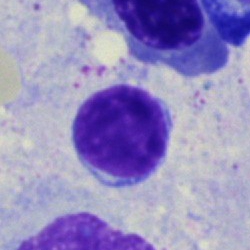 {"cell_type": "lymphocyte", "lineage": "lymphoid"}